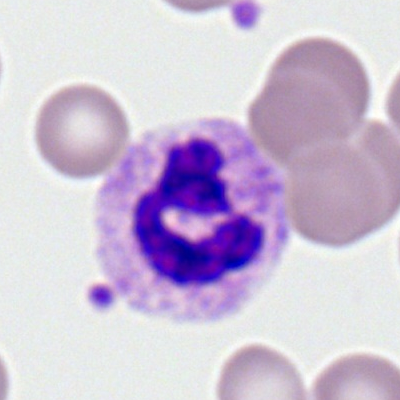Classification = polymorphonuclear neutrophil.